Bone marrow smear.
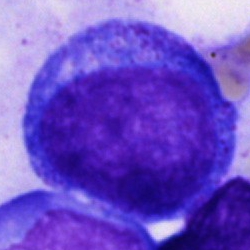 Morphological class: blast.